Cropped around one cell; bone marrow aspirate smear
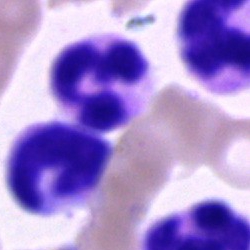 Segmented neutrophil.